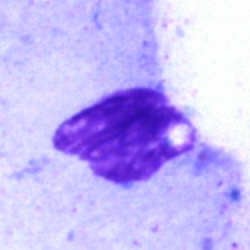
{"cell_type": "artifact"}